Bone marrow smear
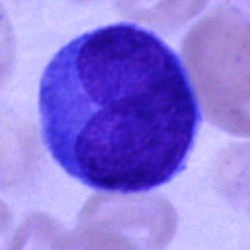 Morphology consistent with a blast.